250 by 250 pixels · bone marrow aspirate smear
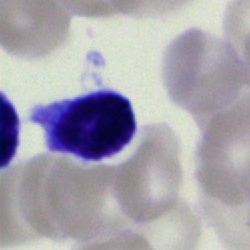
This is a lymphocyte.